Bone marrow aspirate smear: 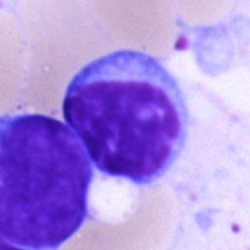
The cell type is lymphocyte.